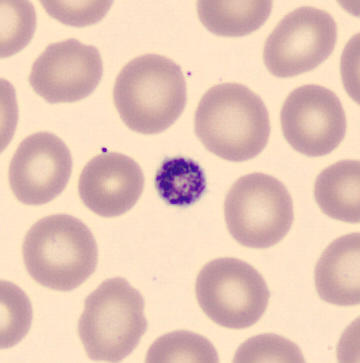 Q: What is this?
A: This is a thrombocyte.
Acquisition: Peripheral blood smear.